Bone marrow smear — 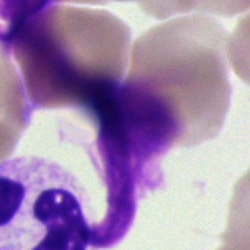

{"cell_type": "artefact"}